Bone marrow smear. Pappenheim-stained. 40× objective, oil immersion:
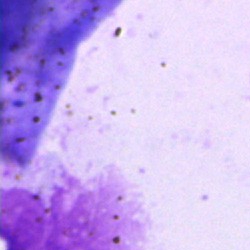Cell type: artefact.